Peripheral blood smear; 400×400 px:
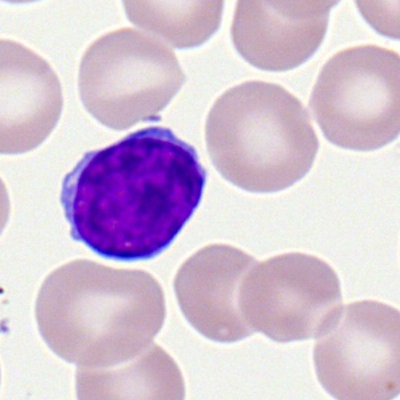

Morphology → typical lymphocyte.